Bone marrow aspirate smear — 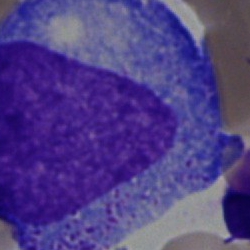
Q: What type of cell is this?
A: A progranulocyte.